Bone marrow aspirate smear; Pappenheim-stained:
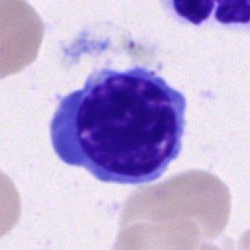 Cell: erythroblast.